Bone marrow aspirate smear; 40× objective, oil immersion: 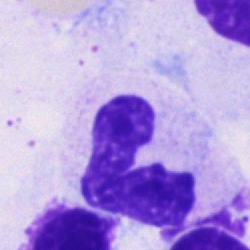
Cell type = polymorphonuclear neutrophil.